Bone marrow smear
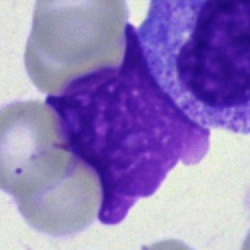
Cell type — artifact.